Peripheral blood film — 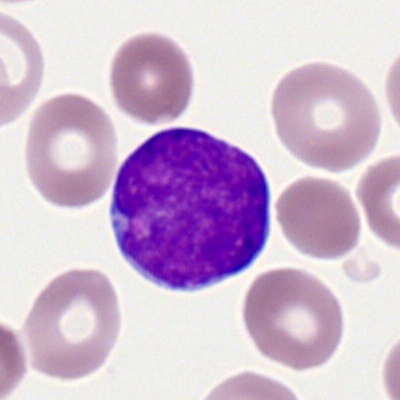 Morphology — myeloblast.